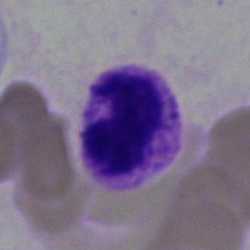
Specimen: bone marrow smear.
Cell: basophilic granulocyte.
Lineage: myeloid.